Bone marrow aspirate smear:
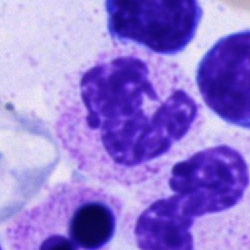

Showing a polymorphonuclear neutrophil.